Bone marrow smear · brightfield, 40× oil-immersion objective · single-cell crop:
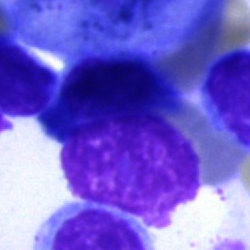 Impression → artifact.